MGG-stained · bone marrow aspirate smear:
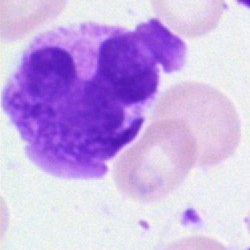

Classification: artefact.